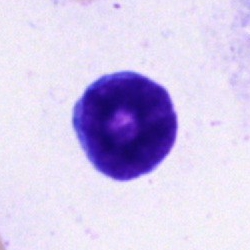 Single-cell crop from a bone marrow smear: lymphocyte.